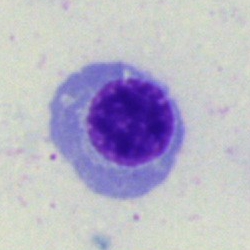Specimen: bone marrow smear.
Classification: erythroblast.
Lineage: erythroid.